Bone marrow smear — 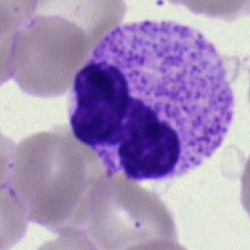Cell type: neutrophil (segmented).